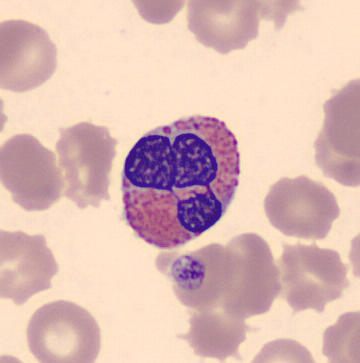Q: Which cell type is shown here?
A: Eosinophilic granulocyte.